Peripheral blood smear.
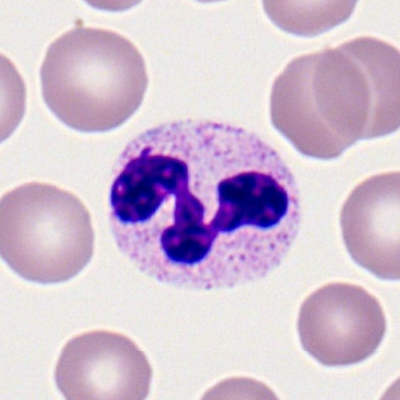 Morphological class: neutrophil (segmented).